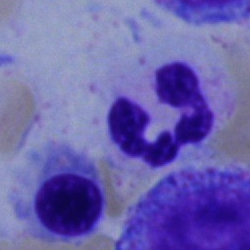
Polymorphonuclear neutrophil.